Brightfield microscopy, 40× oil immersion. Bone marrow aspirate smear: 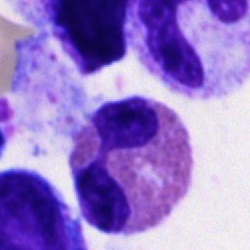

Morphology consistent with an eosinophil.